Bone marrow aspirate smear:
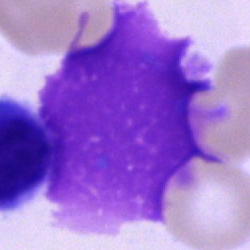
Cell — artifact.